Peripheral blood smear. 100× oil immersion. 400×400 px: 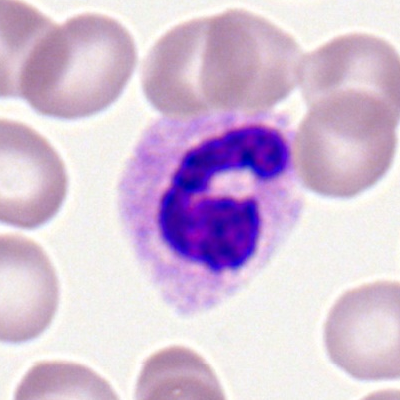 Morphology — polymorphonuclear neutrophil.